Bone marrow aspirate smear — 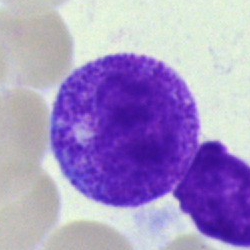 Cell = progranulocyte.